Bone marrow aspirate smear
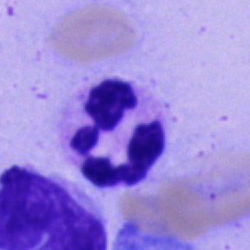

The cell shown is a neutrophil (segmented).